Single-cell crop · bone marrow smear — 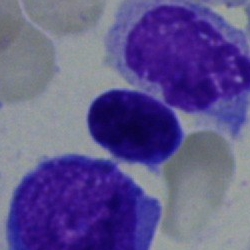A lymphocyte.